Bone marrow smear — 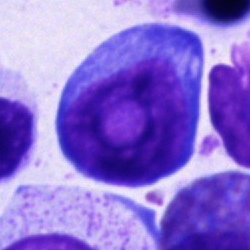 Cell — proerythroblast.